Bone marrow aspirate smear: 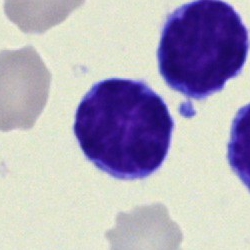
Q: What cell is this?
A: Lymphocyte.